Bone marrow smear
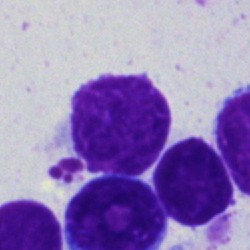 Artefact.